Bone marrow aspirate smear
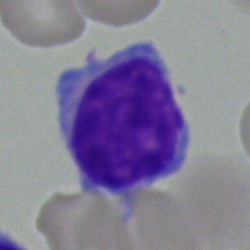Cell at the center identified as a lymphocyte.